Bone marrow smear · cell of interest centered in the field · 250×250
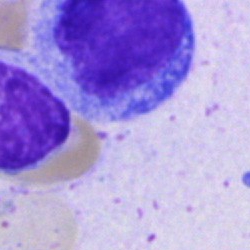

Impression → unidentifiable cell.